Bone marrow aspirate smear:
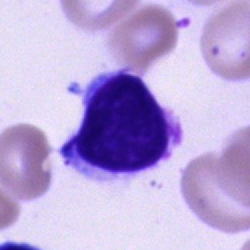The cell shown is a lymphocyte.